400 by 400 pixels · peripheral blood smear.
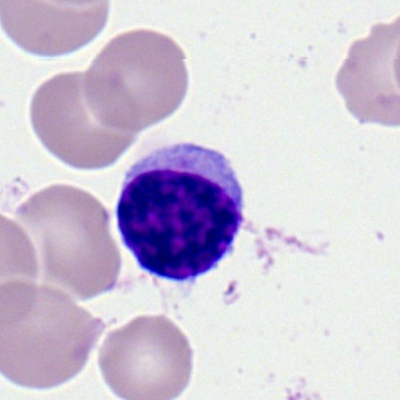

Impression → lymphocyte.